Bone marrow aspirate smear:
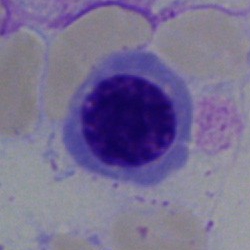 Impression — nucleated red blood cell.